Image size 250×250. Bone marrow aspirate smear.
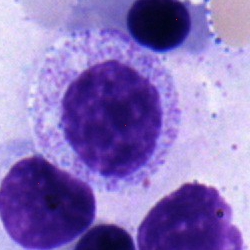

Morphology — myelocyte.